Bone marrow aspirate smear. Cropped around one cell: 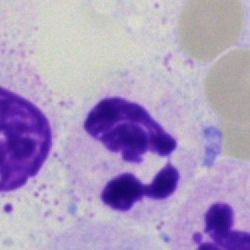

Q: What is the morphological classification of this cell?
A: A segmented neutrophil.